Field centered on one cell · brightfield microscopy, 40× oil immersion · bone marrow aspirate smear:
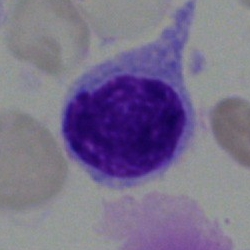Q: What type of cell is this?
A: Hairy cell.